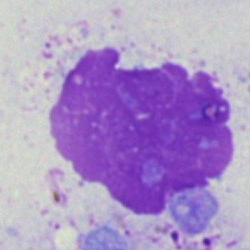

Bone marrow smear showing an artefact.